Bone marrow smear. Cell of interest centered in the field. 40× objective, oil immersion: 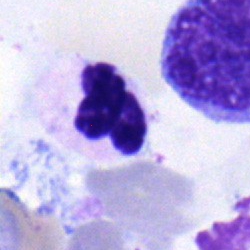 Classification — polymorphonuclear neutrophil.